Bone marrow smear.
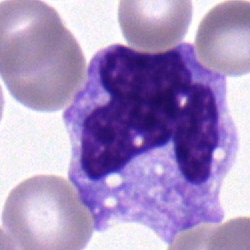Morphology — monocyte.